Bone marrow aspirate smear
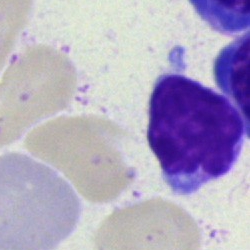 {"cell_type": "lymphocyte"}